Cell of interest centered in the field; bone marrow smear
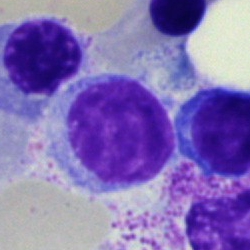The morphological class is lymphocyte.